Bone marrow aspirate smear · single-cell crop · 250×250 — 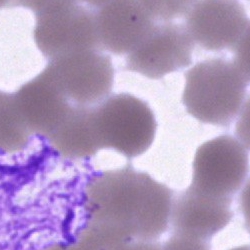
Cell at the center identified as an artifact.